Peripheral blood film:
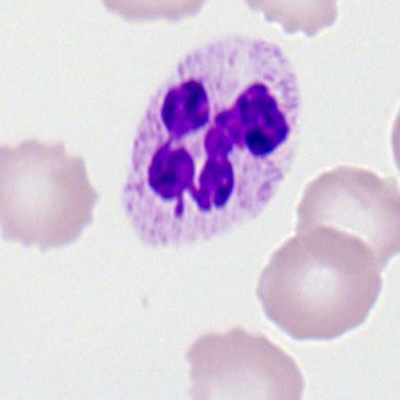 Q: What cell is this?
A: A segmented neutrophil.